Bone marrow aspirate smear — 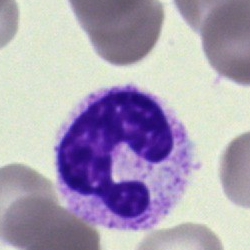{"cell_type": "neutrophil (segmented)"}